Peripheral blood film. 100× oil immersion. 400 by 400 pixels
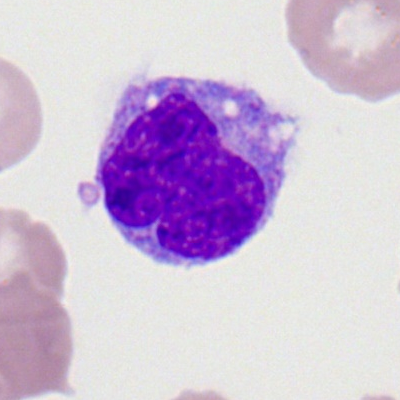
Q: Identify the cell.
A: A monocyte.